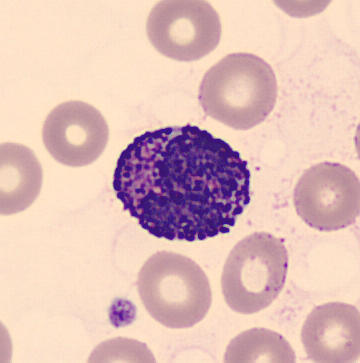

Cell at the center identified as a basophilic granulocyte. Acquisition: Peripheral blood film.